Bone marrow aspirate smear:
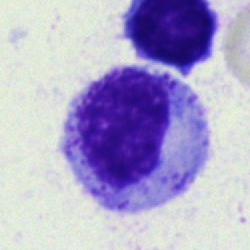Morphology consistent with a metamyelocyte.